400×400. Peripheral blood smear: 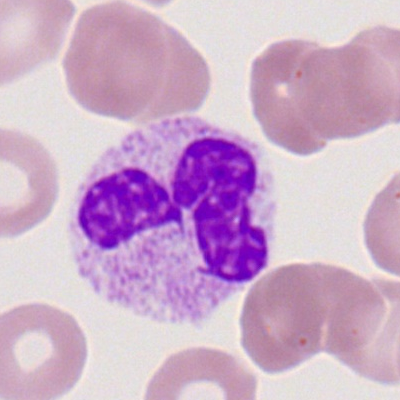
Morphological class = segmented neutrophil.